Bone marrow aspirate smear · 40× objective, oil immersion: 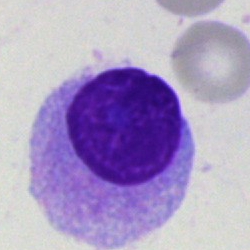

Impression → plasma cell.